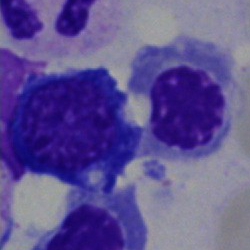

Showing an erythroblast.